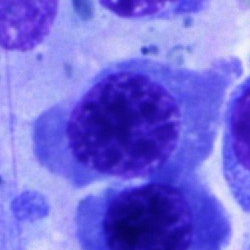This is a normoblast.